Bone marrow aspirate smear.
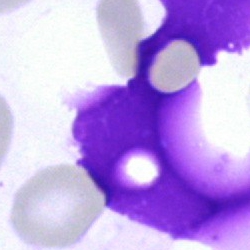This is an artifact.